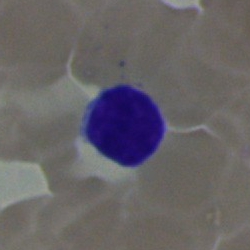Morphology — lymphocyte.